Bone marrow smear: 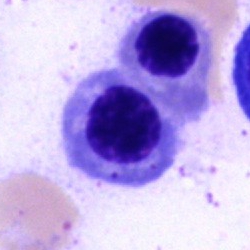

This is an erythroblast.